Bone marrow aspirate smear; brightfield microscopy, 40× oil immersion; cropped around one cell: 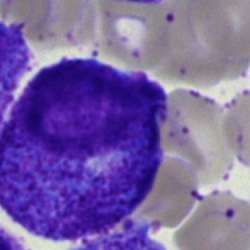Morphology consistent with a myelocyte.